40× objective, oil immersion · bone marrow aspirate smear · 250×250 — 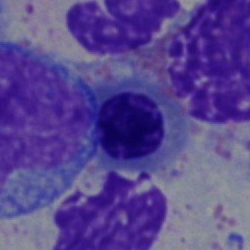
Specimen: bone marrow aspirate smear.
Morphological class: nucleated red cell.